Peripheral blood smear: 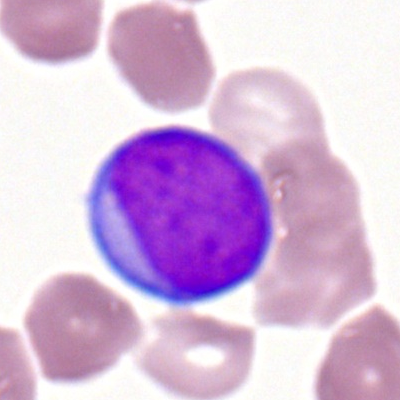
The cell shown is a myeloid blast.